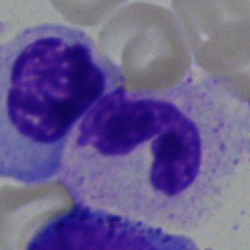 This is a polymorphonuclear neutrophil.